Bone marrow aspirate smear — 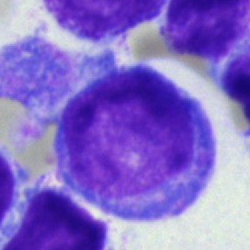
Morphology → blast cell.